Bone marrow smear: 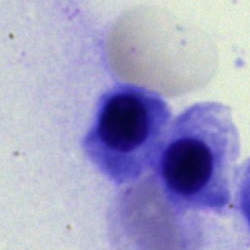Showing a normoblast.